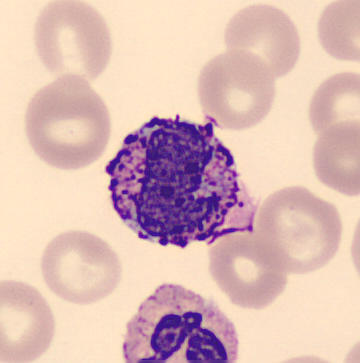

Impression → basophil.